Bone marrow smear · 250×250: 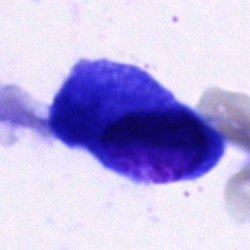Q: What is shown here?
A: It is a plasmacyte.